Bone marrow smear: 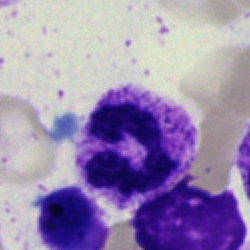 A polymorphonuclear neutrophil.